Field centered on one cell. Bone marrow smear. May-Grünwald-Giemsa stain
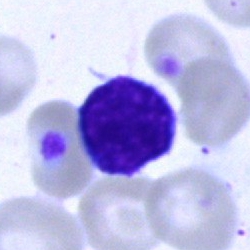Classification = lymphocyte.